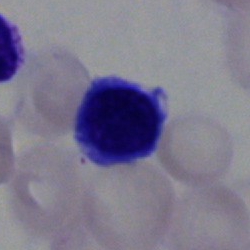 Morphology → lymphocyte.